Bone marrow aspirate smear:
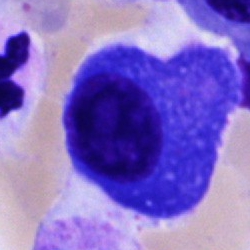

{"cell_type": "plasmacyte", "lineage": "lymphoid"}